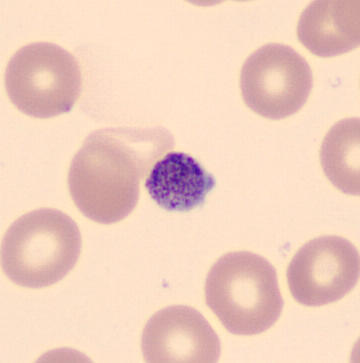 Image: Automated cell imaging (CellaVision DM96) · peripheral blood smear · MGG stain.
Identified as a platelet (thrombocyte).